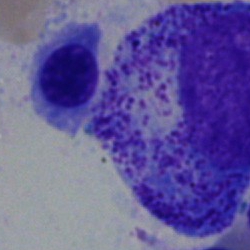Morphological class: promyelocyte.